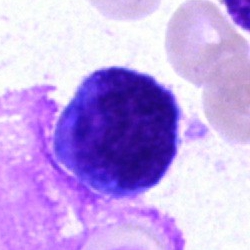 Classification — blast cell.